Field centered on one cell. Peripheral blood smear — 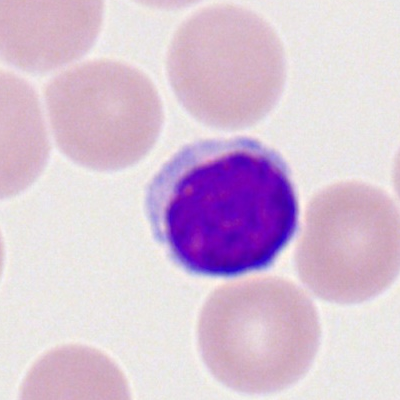

Morphology consistent with a typical lymphocyte.